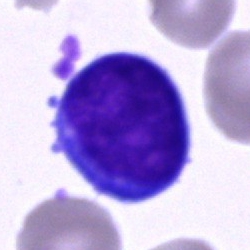

Q: Which cell type is shown here?
A: Blast.